Bone marrow aspirate smear; brightfield, 40× oil-immersion objective.
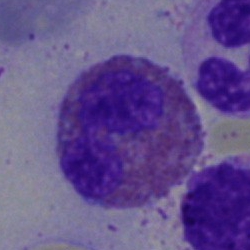

Q: What is shown here?
A: An eosinophilic granulocyte.